Bone marrow aspirate smear: 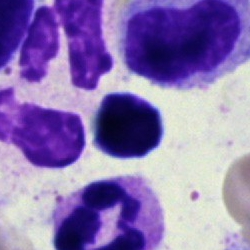
{"cell_type": "lymphocyte"}